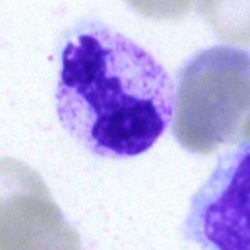

{"cell_type": "neutrophil (segmented)", "lineage": "myeloid"}